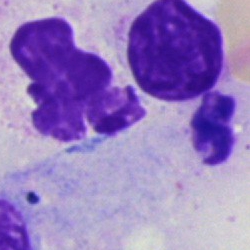 Q: What is shown here?
A: An artifact.